Bone marrow smear. Brightfield, 40× oil-immersion objective. Field centered on one cell
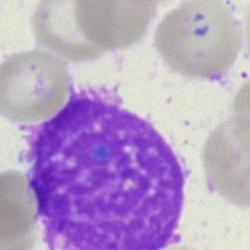

The morphological class is artifact.